Peripheral blood smear.
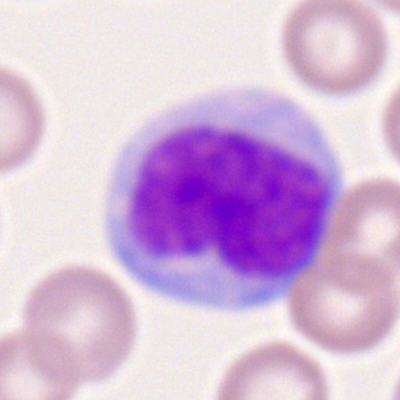 Q: What is the morphological classification of this cell?
A: A monocyte.